Bone marrow smear
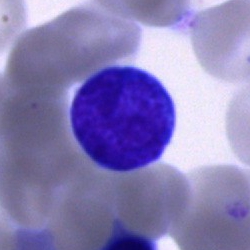Showing a lymphocyte.